May-Grünwald-Giemsa stain · bone marrow smear.
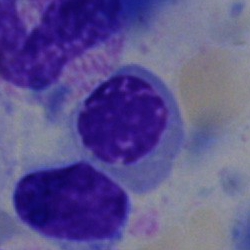

Morphology — nucleated red cell.